Bone marrow smear; May-Grünwald-Giemsa stain:
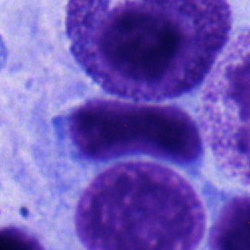
Specimen: bone marrow aspirate smear.
Cell type: nucleated red cell.
Lineage: erythroid.